Bone marrow aspirate smear:
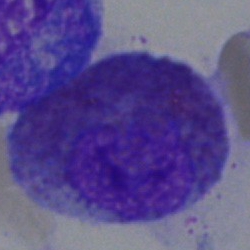 Morphology → eosinophilic granulocyte.